Image size 250×250 · bone marrow aspirate smear · single-cell crop
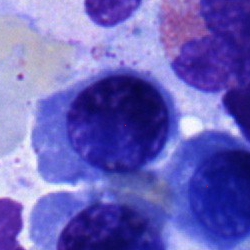

Erythroblast.